Bone marrow smear — 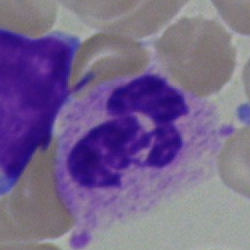Cell at the center identified as a polymorphonuclear neutrophil.